Bone marrow smear; brightfield microscopy, 40× oil immersion: 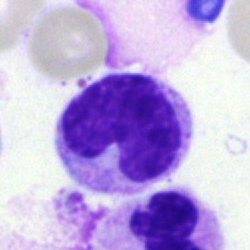

Showing a segmented neutrophil.